40× oil immersion. Bone marrow smear. Cropped around one cell:
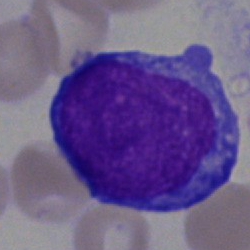Showing a blast.